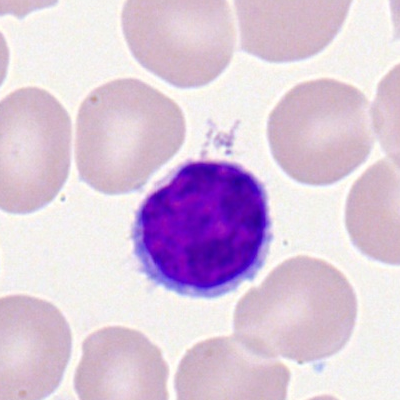
Q: Which cell type is shown here?
A: Typical lymphocyte.